Bone marrow aspirate smear — 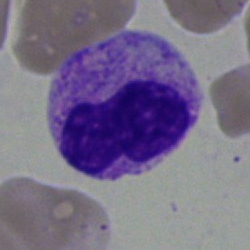

The classification is stab cell.